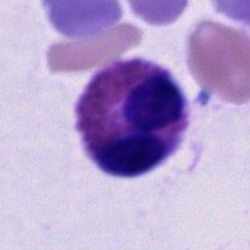An eosinophilic granulocyte on a bone marrow smear.